Bone marrow aspirate smear:
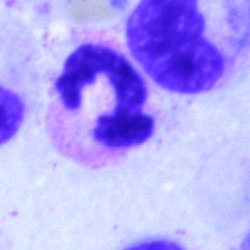This is a polymorphonuclear neutrophil.